Bone marrow aspirate smear — 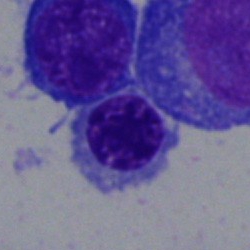
Classification — nucleated red cell.